MGG-stained; bone marrow aspirate smear
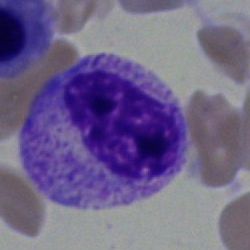

Specimen: bone marrow smear.
Classification: metamyelocyte.